Bone marrow aspirate smear
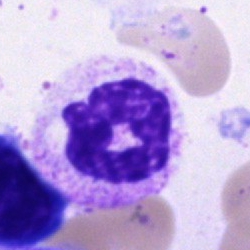Showing a polymorphonuclear neutrophil.